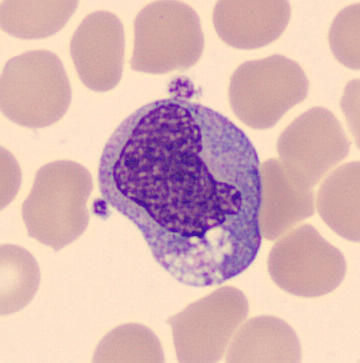

The cell shown is a monocyte.

Image: Imaged on a CellaVision DM96 analyser. May-Grünwald-Giemsa-stained. Peripheral blood film.